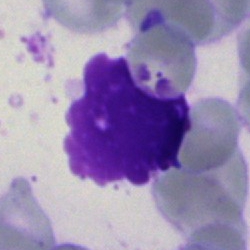
Morphology consistent with an artefact.